Bone marrow aspirate smear:
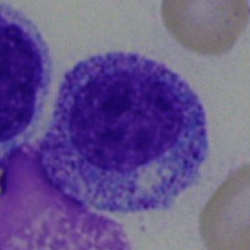
This is a myelocyte.